Bone marrow aspirate smear. 250×250 px: 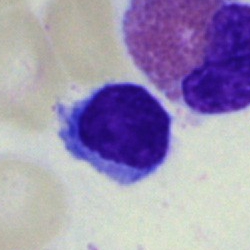

Showing a lymphocyte.